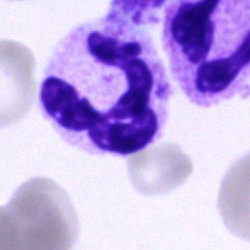
Morphology — polymorphonuclear neutrophil.